Bone marrow aspirate smear — 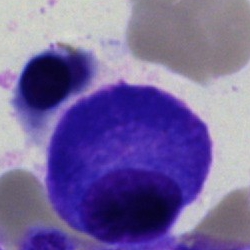Specimen: bone marrow aspirate smear.
Cell: plasma cell.
Lineage: lymphoid.